Bone marrow aspirate smear:
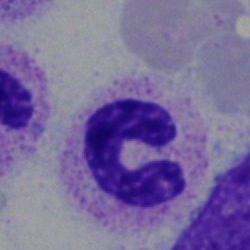
Showing a polymorphonuclear neutrophil.